Romanowsky-type stain. Peripheral blood smear.
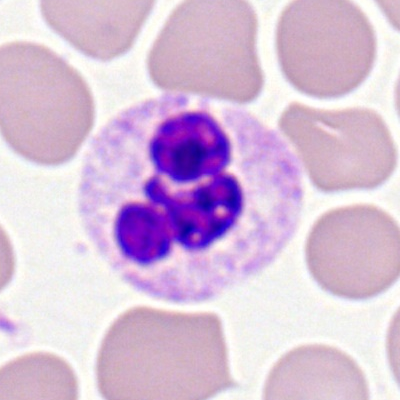

Morphology consistent with a segmented neutrophil.